Bone marrow smear
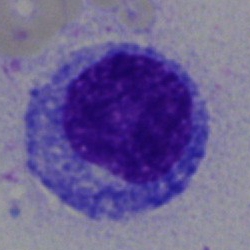 Q: Which cell type is shown here?
A: A promyelocyte.